360×363; peripheral blood film; MGG stain.
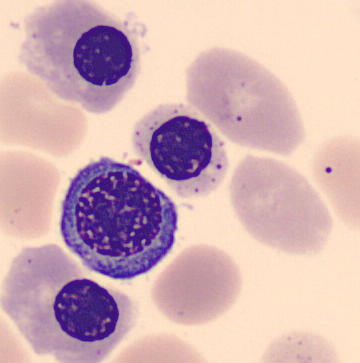 Showing a nucleated red cell.